Bone marrow aspirate smear. Brightfield microscopy, 40× oil immersion
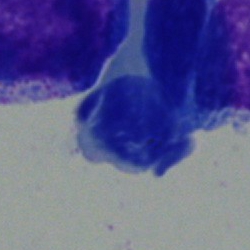The cell is normoblast.